May-Grünwald-Giemsa stain · bone marrow smear · 40× objective, oil immersion.
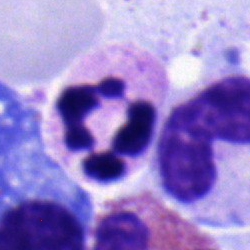
Polymorphonuclear neutrophil.